Bone marrow smear: 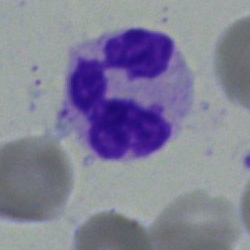 Segmented neutrophil.